250 by 250 pixels · bone marrow aspirate smear.
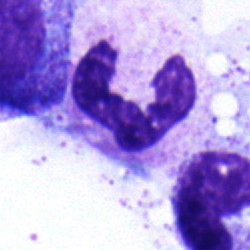Cell type = neutrophil (segmented).